Bone marrow smear:
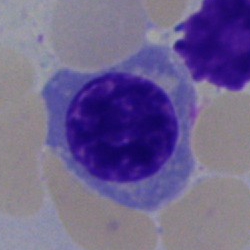 Specimen: bone marrow smear.
Cell type: nucleated red cell.
Lineage: erythroid.